Bone marrow aspirate smear:
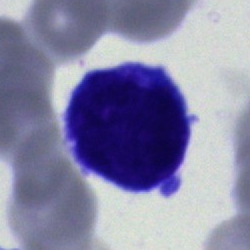 Q: What type of cell is this?
A: Blast.